Bone marrow smear:
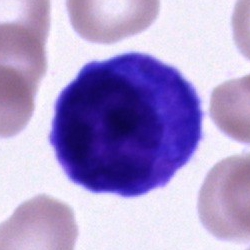 Morphology → unidentifiable cell.